Bone marrow aspirate smear
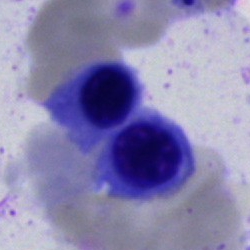Morphology consistent with a nucleated red cell.